Bone marrow aspirate smear · 250×250 · cell of interest centered in the field.
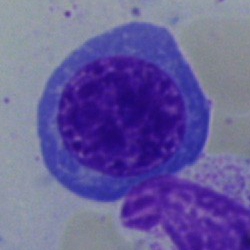Showing an erythroblast.